Bone marrow smear — 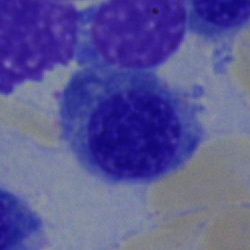

Morphology consistent with a nucleated red cell.